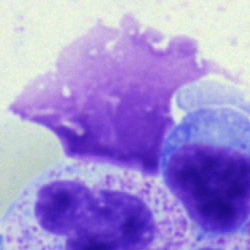 Specimen: bone marrow smear.
Classification: artifact.